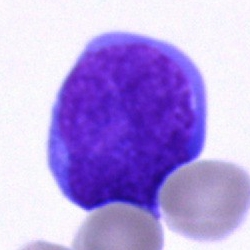 Specimen: bone marrow aspirate smear.
Cell: blast.